Bone marrow aspirate smear: 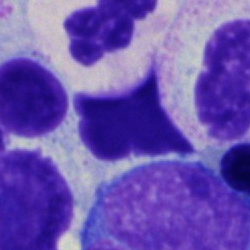

Q: What is shown here?
A: An artefact.